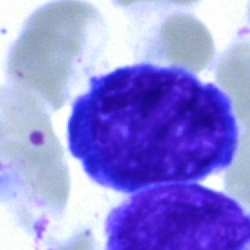This is a normoblast.